Bone marrow aspirate smear.
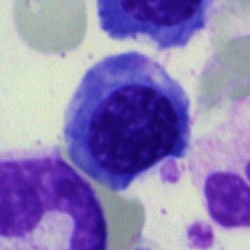

Nucleated red blood cell.